Bone marrow aspirate smear; cell of interest centered in the field:
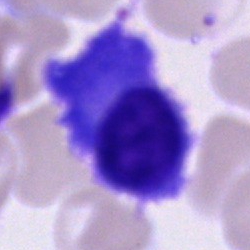Cell at the center identified as a plasmacyte.